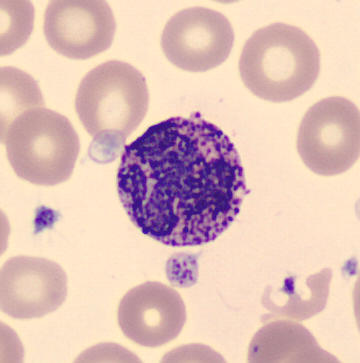
Cell — basophil. Image: 360×363 · peripheral blood smear.